40× oil immersion · cropped around one cell · bone marrow aspirate smear:
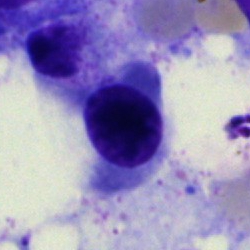 {"cell_type": "normoblast"}